Bone marrow smear: 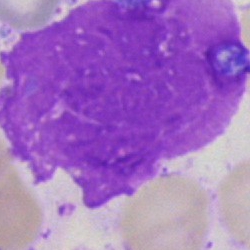

The cell shown is an artefact.